Bone marrow smear · cropped around one cell · MGG-stained
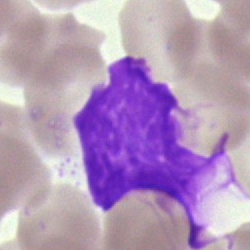

{"cell_type": "artifact"}